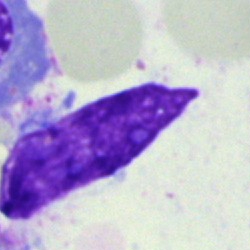
Single-cell crop from a bone marrow smear: artefact.